250 by 250 pixels; bone marrow smear:
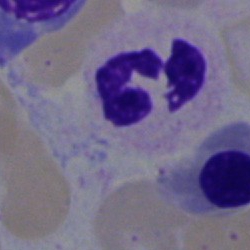
This is a polymorphonuclear neutrophil.